Bone marrow smear — 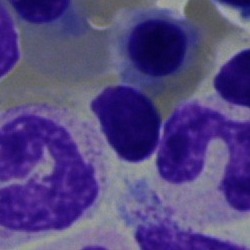Specimen: bone marrow aspirate smear.
Morphological class: normoblast.